Bone marrow aspirate smear — 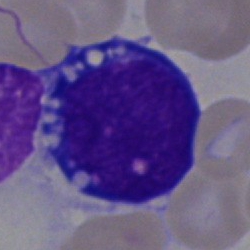
Cell at the center identified as a blast.